May-Grünwald-Giemsa stain; bone marrow aspirate smear; 40× objective, oil immersion: 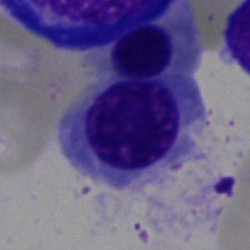

A nucleated red blood cell.